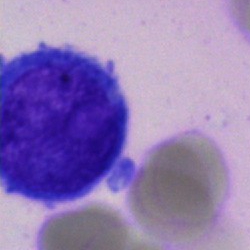Q: Which cell type is shown here?
A: A blast.